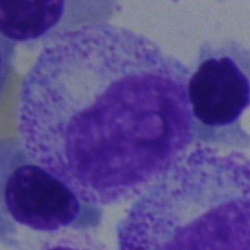 Q: Which cell type is shown here?
A: This is a myelocyte.